Bone marrow aspirate smear — 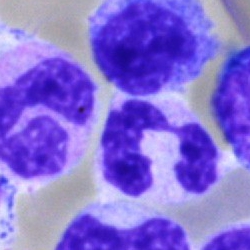

Cell type: neutrophil (segmented).